Bone marrow smear — 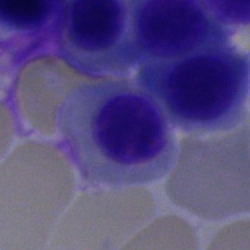 Morphology — erythroblast.